Bone marrow aspirate smear — 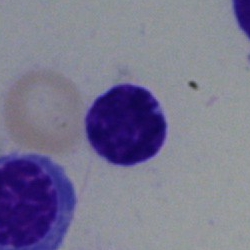 The cell shown is a lymphocyte.